Bone marrow smear — 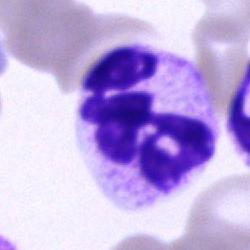
Morphological class: neutrophil (segmented).